MGG-stained · bone marrow smear · 250 by 250 pixels — 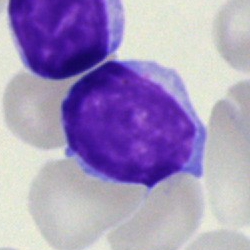Specimen: bone marrow aspirate smear.
Cell: lymphocyte.